250×250 px · bone marrow aspirate smear · cell of interest centered in the field:
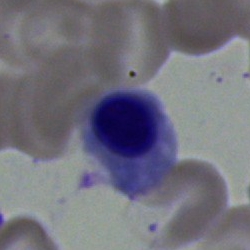Specimen: bone marrow smear.
Cell type: erythroblast.
Lineage: erythroid.